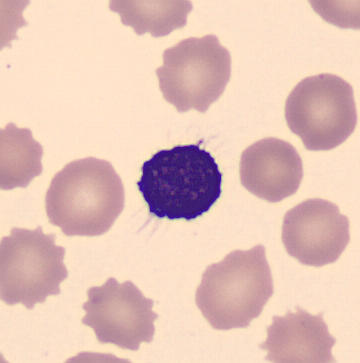

Cell type: lymphocyte.

Preparation: Peripheral blood smear. May Grünwald-Giemsa stain.